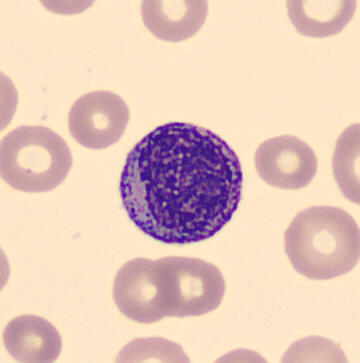{"cell_type": "myelocyte", "lineage": "myeloid"}